Bone marrow aspirate smear.
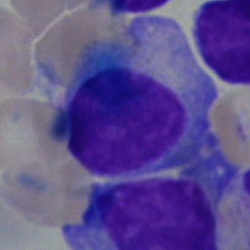
Morphological class = plasmacyte.